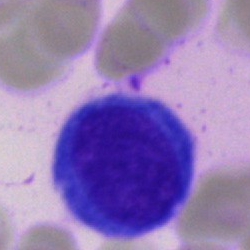

Classification: blast cell.